Bone marrow aspirate smear:
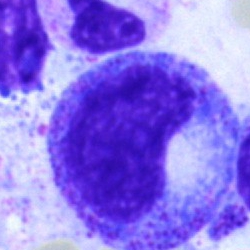
Cell at the center identified as a progranulocyte.